May-Grünwald-Giemsa/Pappenheim stain; bone marrow smear — 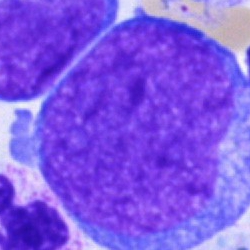The cell shown is a blast.